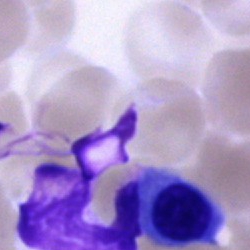 Classification: normoblast.